Bone marrow aspirate smear — 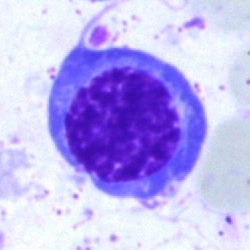

Morphological class: erythroblast.